Cell of interest centered in the field; bone marrow smear:
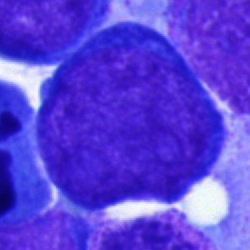
Q: What is shown here?
A: This is a blast.